Cell of interest centered in the field · peripheral blood film:
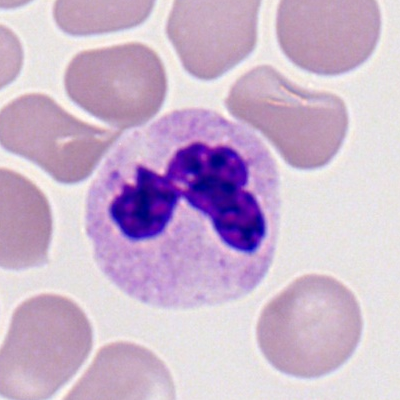
Impression — neutrophil (segmented).